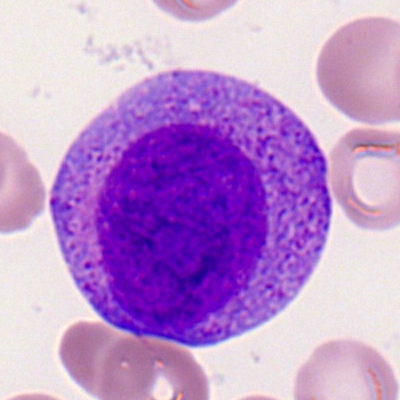
Morphological class — promyelocyte.